Peripheral blood film.
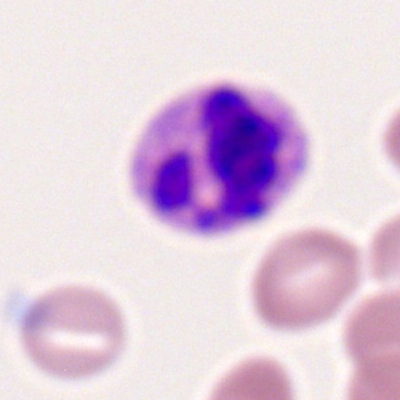 Q: What type of cell is this?
A: Segmented neutrophil.